Bone marrow aspirate smear.
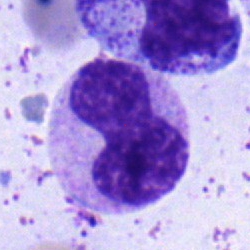

Specimen: bone marrow aspirate smear.
Cell type: neutrophil (band).